Bone marrow aspirate smear; brightfield microscopy, 40× oil immersion: 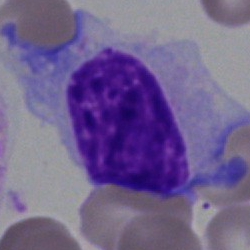
Morphology — hairy cell.